Bone marrow aspirate smear; May-Grünwald-Giemsa stain
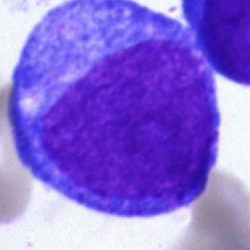

Q: What cell is this?
A: It is a promyelocyte.